40× objective, oil immersion; bone marrow smear; Pappenheim-stained: 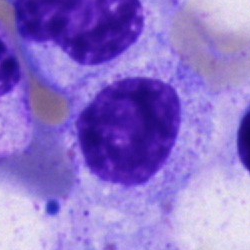 Impression → myelocyte.